Bone marrow aspirate smear
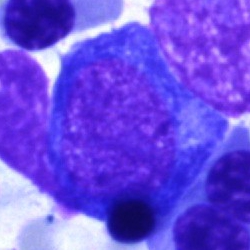Morphology → normoblast.